Cropped around one cell; bone marrow aspirate smear — 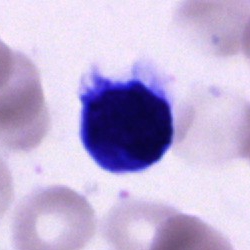 Q: What is the morphological classification of this cell?
A: This is an unidentifiable cell.